Bone marrow aspirate smear. 250×250. Single-cell crop — 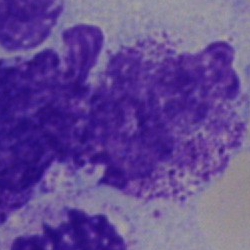
Cell type: artefact.